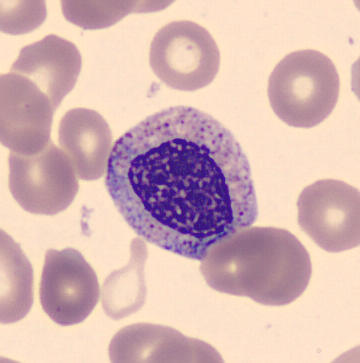

The cell is myelocyte.